Bone marrow aspirate smear · 250×250 · cropped around one cell — 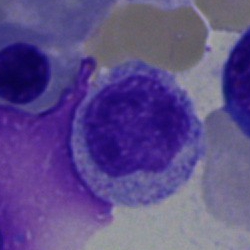 This is a myelocyte.